Bone marrow smear.
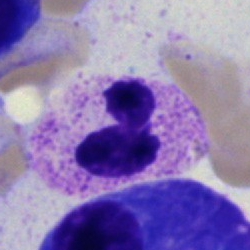
Q: Which cell type is shown here?
A: A neutrophil (segmented).